Pappenheim-stained. Brightfield microscopy, 40× oil immersion. Bone marrow aspirate smear.
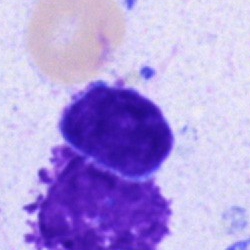The cell shown is a lymphocyte.